Bone marrow smear — 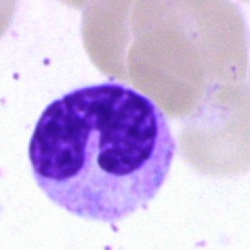
Q: What type of cell is this?
A: It is a neutrophil (band).